Romanowsky-stained; peripheral blood film; cell of interest centered in the field:
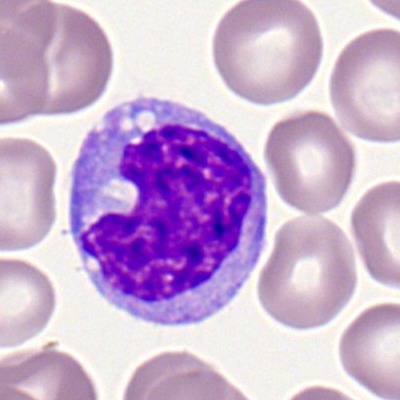

Specimen: peripheral blood film.
Cell: monocyte.
Lineage: myeloid.